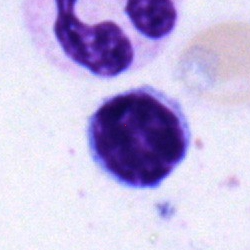
{"cell_type": "lymphocyte", "lineage": "lymphoid"}